Peripheral blood smear:
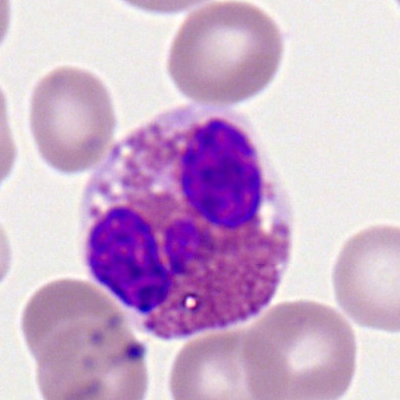The morphological class is eosinophilic granulocyte.